Bone marrow smear:
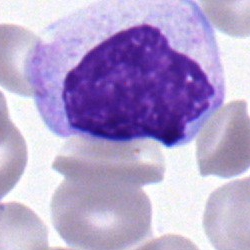Specimen: bone marrow aspirate smear.
Cell type: myelocyte.